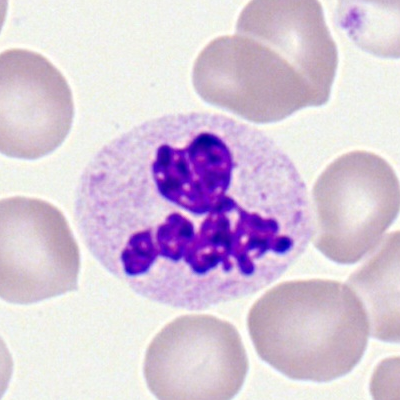

Specimen: peripheral blood film.
Classification: segmented neutrophil.
Lineage: myeloid.